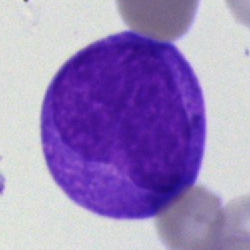

Showing a blast.